Bone marrow smear:
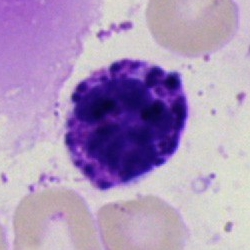
The morphological class is basophilic granulocyte.